Bone marrow smear.
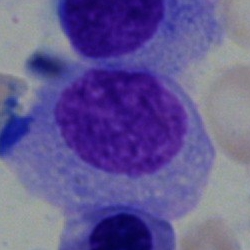

Specimen: bone marrow aspirate smear.
Cell type: plasmacyte.